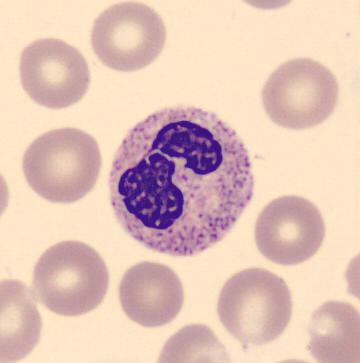Specimen: peripheral blood smear.
Morphological class: segmented neutrophil.